Bone marrow smear. May-Grünwald-Giemsa stain. Cropped around one cell
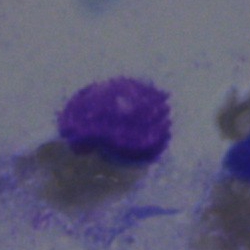 Morphology → artefact.